Bone marrow aspirate smear. May-Grünwald-Giemsa/Pappenheim stain: 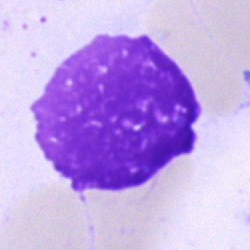An artifact.